Bone marrow smear: 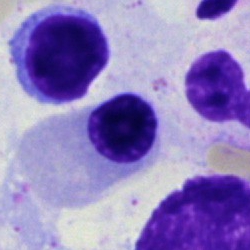
Q: What type of cell is this?
A: It is a nucleated red blood cell.